Bone marrow aspirate smear — 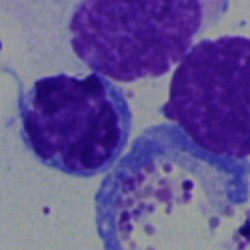 Classification = lymphocyte.